Bone marrow smear:
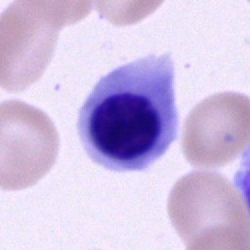

The cell type is normoblast.